Peripheral blood smear. 100× objective, oil immersion
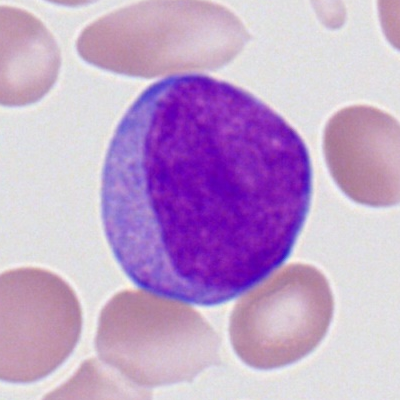

Cell at the center identified as a myeloblast.